Bone marrow aspirate smear. Single-cell crop: 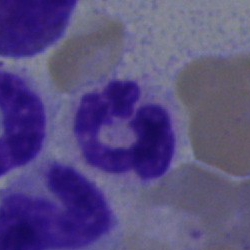 The cell is polymorphonuclear neutrophil.